Bone marrow aspirate smear.
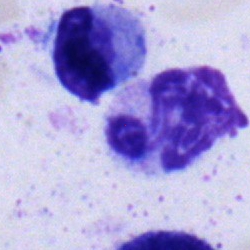Specimen: bone marrow smear.
Cell: segmented neutrophil.
Lineage: myeloid.